Peripheral blood smear — 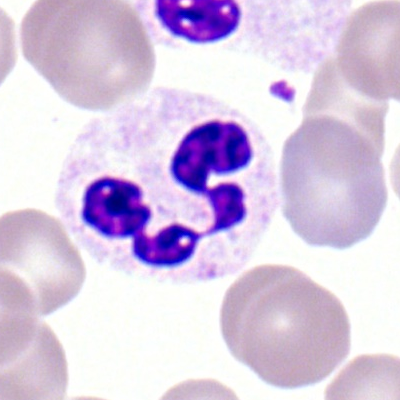
Impression → neutrophil (segmented).